Peripheral blood film
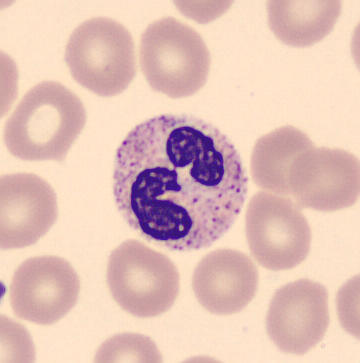 Q: What cell is this?
A: It is a neutrophil (segmented).